Bone marrow smear:
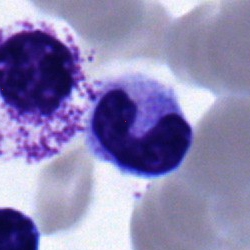Impression — neutrophil (band).